100× objective, oil immersion. Peripheral blood film
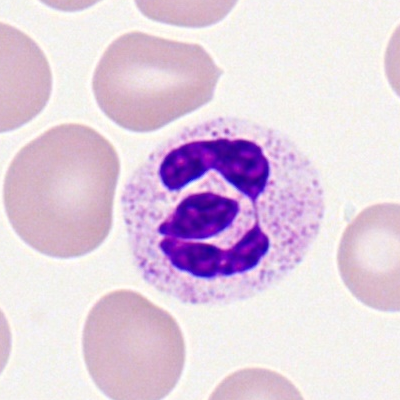

Cell at the center identified as a segmented neutrophil.